Peripheral blood film; 100× objective, oil immersion
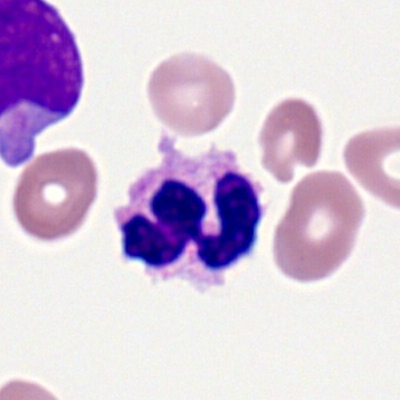

Morphology consistent with a neutrophil (segmented).